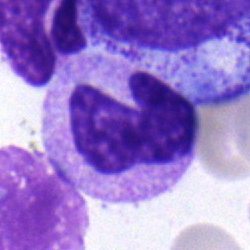Impression — band neutrophil.